Bone marrow aspirate smear. May-Grünwald-Giemsa/Pappenheim stain. 250×250.
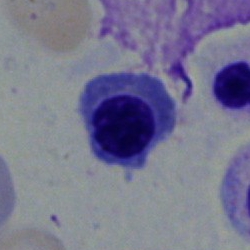
Cell type: normoblast.